Bone marrow smear
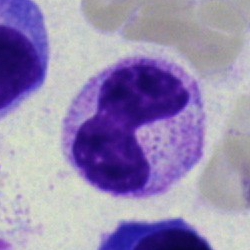
Morphology — band-form neutrophil.